Bone marrow aspirate smear; 40× objective, oil immersion:
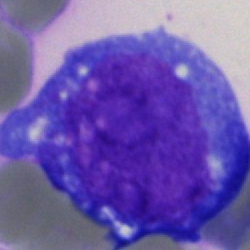
The cell type is blast.